400×400 · peripheral blood film:
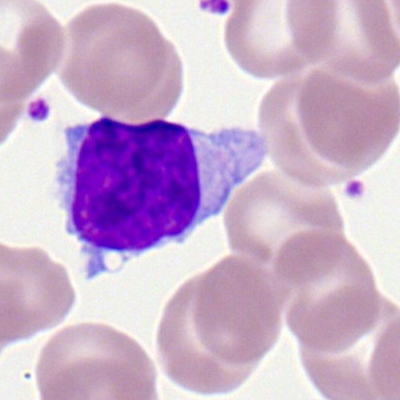

Specimen: peripheral blood smear.
Cell type: lymphocyte.
Lineage: lymphoid.